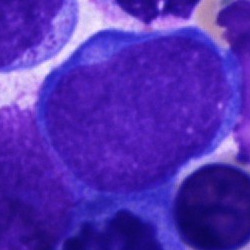

The morphological class is blast.